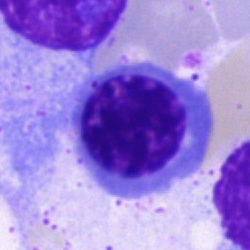
Showing a nucleated red cell.